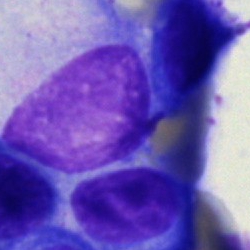

This is a plasma cell.